Bone marrow smear — 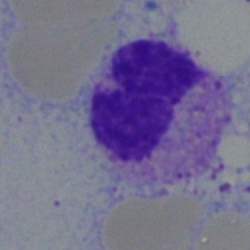Classification: neutrophil (band).